250×250 px · 40× oil immersion · bone marrow aspirate smear — 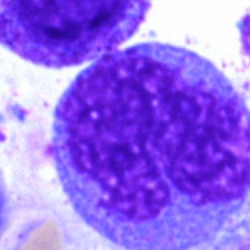
Q: What cell is this?
A: It is a monocyte.